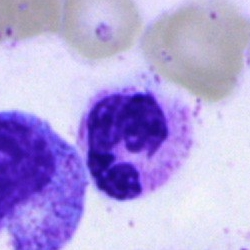The cell is segmented neutrophil.